Bone marrow smear: 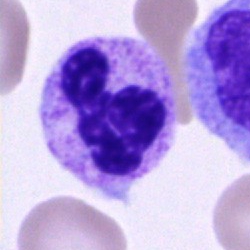
Q: What is the morphological classification of this cell?
A: It is a polymorphonuclear neutrophil.